Bone marrow aspirate smear. 250×250:
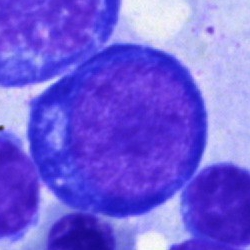Q: What type of cell is this?
A: A pronormoblast.